250×250 px · bone marrow smear — 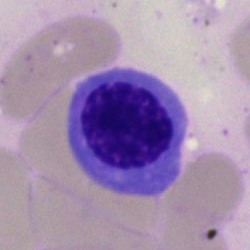
Morphological class — erythroblast.